Peripheral blood smear:
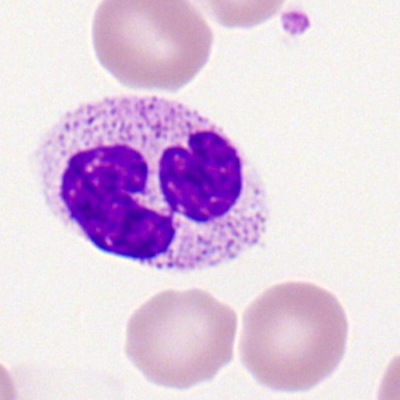 A polymorphonuclear neutrophil.